Bone marrow aspirate smear · 250×250 px · single-cell crop:
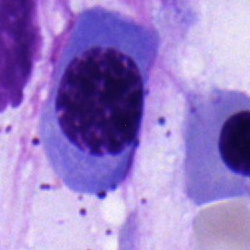Cell at the center identified as a normoblast.